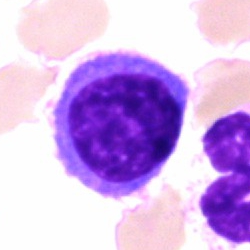

Lymphocyte.